Pappenheim-stained. Bone marrow smear. 40× oil immersion:
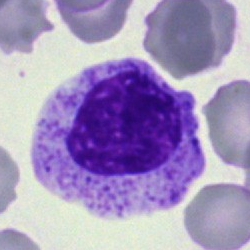

A myelocyte.